Bone marrow smear · brightfield, 40× oil-immersion objective: 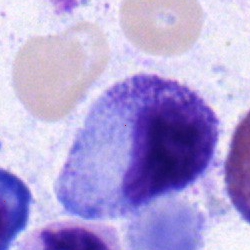Morphology consistent with a progranulocyte.